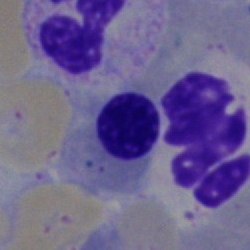
Specimen: bone marrow aspirate smear.
Morphological class: erythroblast.